Bone marrow smear — 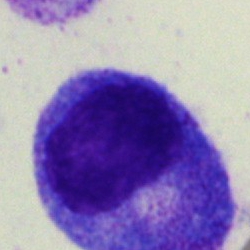{"cell_type": "promyelocyte", "lineage": "myeloid"}